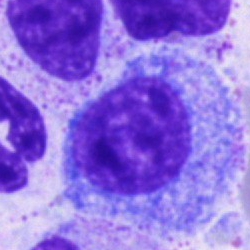Classification: progranulocyte.